250×250 px; MGG-stained; bone marrow aspirate smear
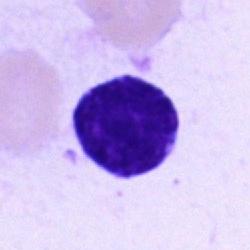This is a blast.